Peripheral blood film; single-cell crop
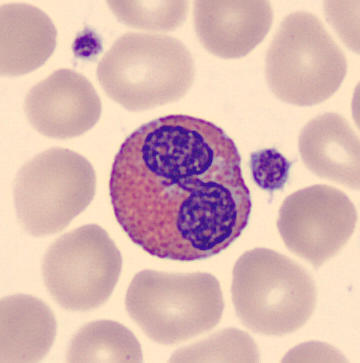
Q: Which cell type is shown here?
A: An eosinophil.